Bone marrow aspirate smear; cell of interest centered in the field
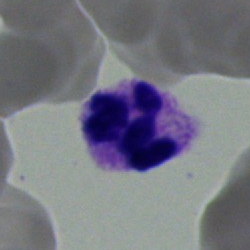Classification: neutrophil (segmented).